Single-cell crop. MGG-stained. Bone marrow aspirate smear — 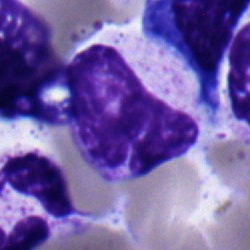 Specimen: bone marrow smear.
Morphological class: neutrophil (segmented).